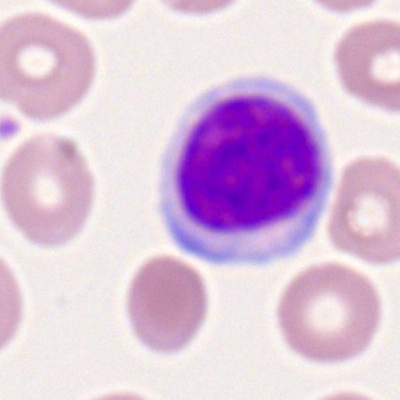 Specimen: peripheral blood smear.
Cell type: lymphocyte.
Lineage: lymphoid.